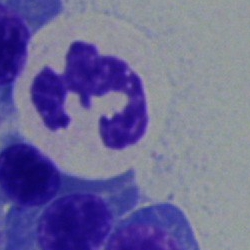

Specimen: bone marrow aspirate smear.
Cell type: polymorphonuclear neutrophil.
Lineage: myeloid.